Bone marrow aspirate smear
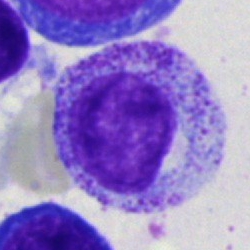

Impression → myelocyte.